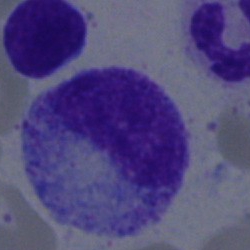Bone marrow aspirate smear, cell at the center — progranulocyte.